Bone marrow smear — 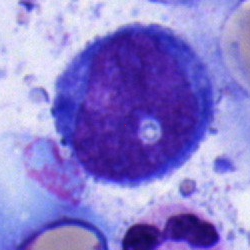A promyelocyte.